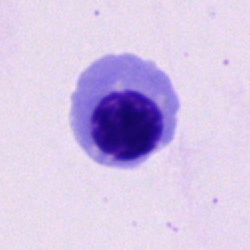

Bone marrow smear showing a nucleated red cell.